Bone marrow smear:
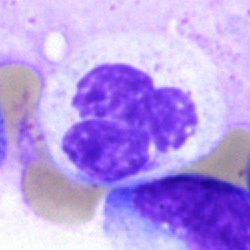Specimen: bone marrow smear.
Cell: polymorphonuclear neutrophil.